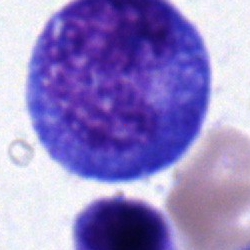 Progranulocyte.